Bone marrow aspirate smear — 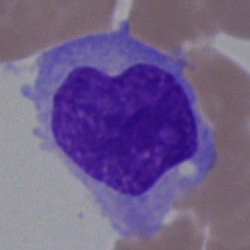Q: What type of cell is this?
A: Monocyte.